Bone marrow aspirate smear. 40× objective, oil immersion: 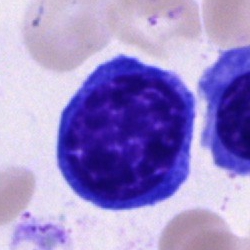
Cell = nucleated red cell.